40× objective, oil immersion. Bone marrow smear. Pappenheim-stained: 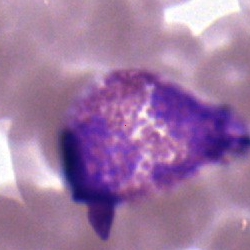
Morphological class — eosinophilic granulocyte.